Bone marrow smear
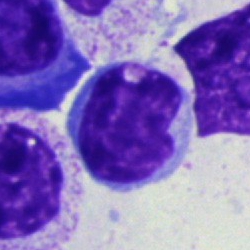 Morphology consistent with a lymphocyte.